Bone marrow smear
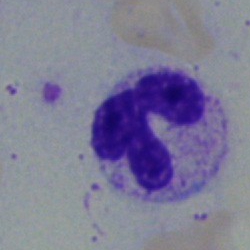A segmented neutrophil.